Peripheral blood film; 100× oil immersion, 14.14 px/µm.
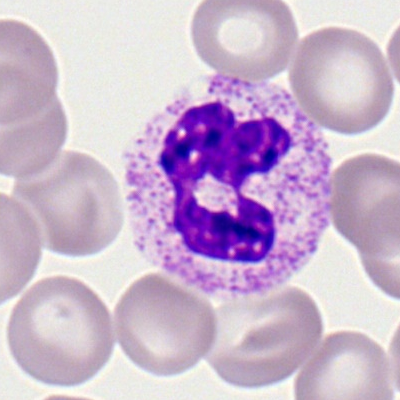 Specimen: peripheral blood film.
Classification: neutrophil (segmented).
Lineage: myeloid.